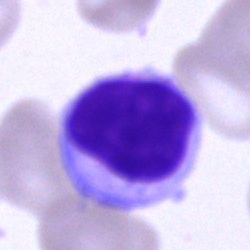Specimen: bone marrow smear.
Cell: lymphocyte.
Lineage: lymphoid.